Romanowsky-stained. Peripheral blood smear:
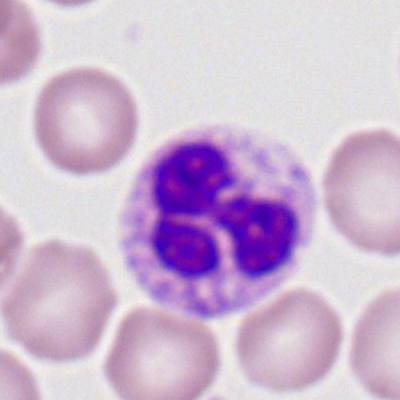
Cell at the center identified as a polymorphonuclear neutrophil.